Peripheral blood smear.
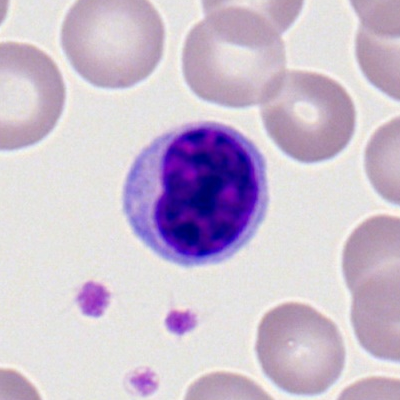

Morphology → lymphocyte.